Bone marrow smear
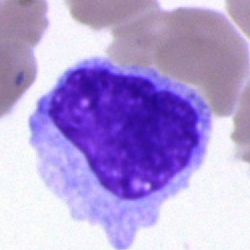 Impression — monocyte.